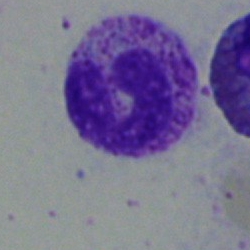

The cell shown is a band neutrophil.